Bone marrow aspirate smear
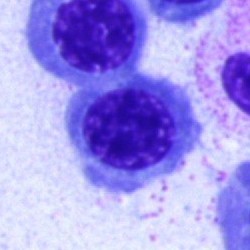The morphological class is nucleated red blood cell.